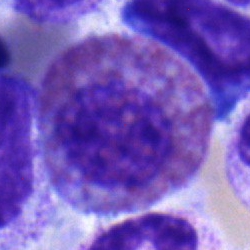 Specimen: bone marrow aspirate smear.
Cell: eosinophilic granulocyte.